May-Grünwald-Giemsa stain · single-cell crop · bone marrow aspirate smear.
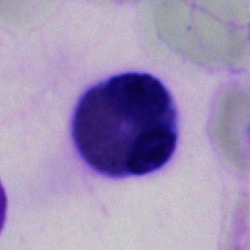 The morphological class is eosinophilic granulocyte.